Bone marrow aspirate smear
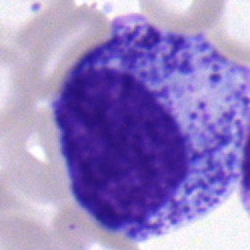
Q: Which cell type is shown here?
A: It is a progranulocyte.